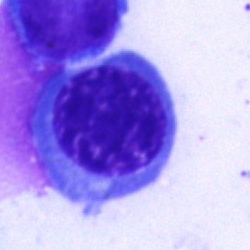
Impression — nucleated red blood cell.